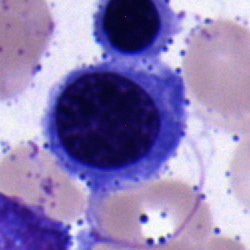
{"cell_type": "erythroblast", "lineage": "erythroid"}